250 by 250 pixels. Bone marrow aspirate smear:
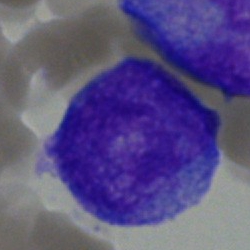
Morphology consistent with a blast cell.